Bone marrow smear
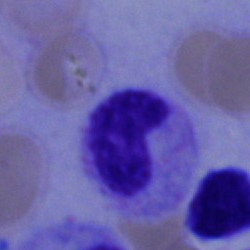 Morphology consistent with a band neutrophil.